Brightfield, 40× oil-immersion objective; bone marrow smear
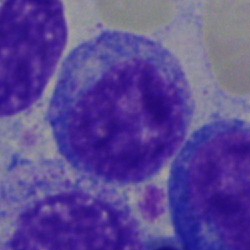

Progranulocyte.